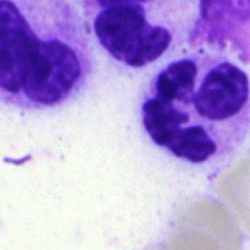
Morphological class = segmented neutrophil.